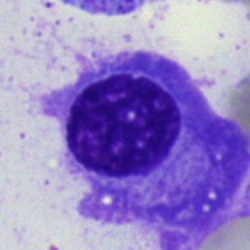

Cell = plasmacyte.